Image size 250×250; bone marrow smear; brightfield microscopy, 40× oil immersion.
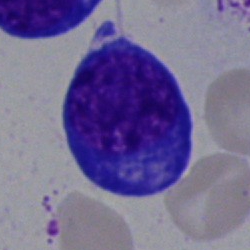
Q: Which cell type is shown here?
A: Nucleated red blood cell.